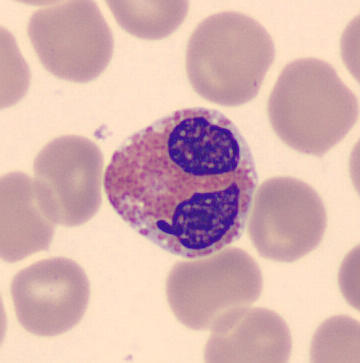 Cell = eosinophil.

Acquisition: CellaVision DM96 · May Grünwald-Giemsa stain · peripheral blood film.